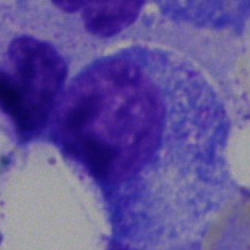

Impression — plasmacyte.